Cell of interest centered in the field. 40× objective, oil immersion. Bone marrow smear — 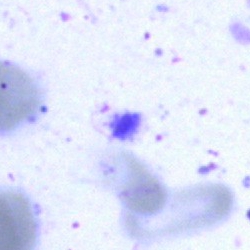
Q: What is shown here?
A: Artefact.